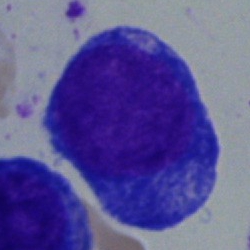

Showing a progranulocyte.